40× objective, oil immersion. Bone marrow smear: 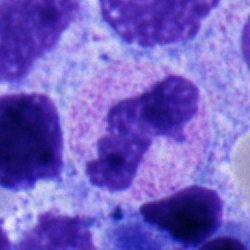

Classification: myelocyte.